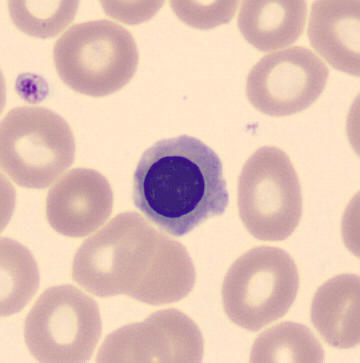 Specimen: peripheral blood smear.
Classification: nucleated red blood cell.
Lineage: erythroid.

Preparation: Single-cell crop.